Cell of interest centered in the field · bone marrow aspirate smear: 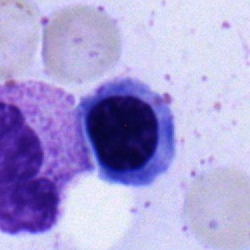Q: Which cell type is shown here?
A: It is an erythroblast.